Bone marrow smear:
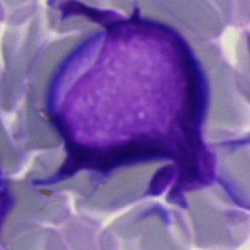Specimen: bone marrow smear.
Morphological class: blast cell.